Bone marrow aspirate smear: 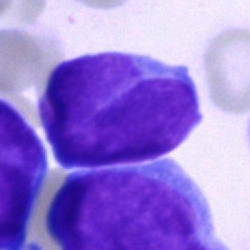Specimen: bone marrow aspirate smear.
Classification: blast cell.